Bone marrow smear
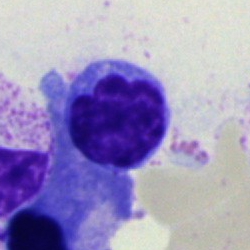

This is a lymphocyte.